Bone marrow smear.
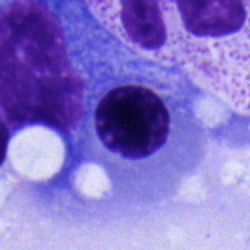

Specimen: bone marrow aspirate smear.
Cell type: nucleated red cell.
Lineage: erythroid.